Bone marrow aspirate smear; cropped around one cell — 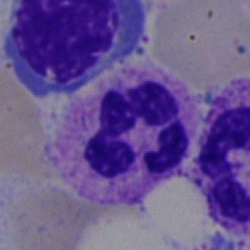
Impression → polymorphonuclear neutrophil.